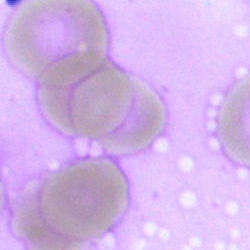 Bone marrow aspirate smear, cell at the center — artefact.